Bone marrow smear; 40× oil immersion; May-Grünwald-Giemsa stain
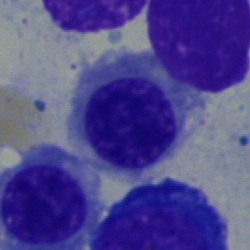Cell — nucleated red cell.